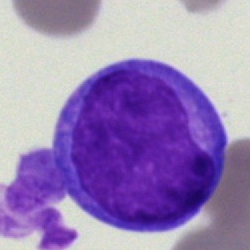
Q: Which cell type is shown here?
A: It is a blast.